Bone marrow smear — 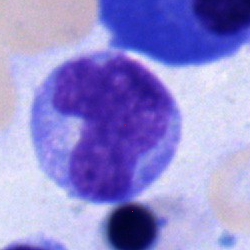
This is a monocyte.